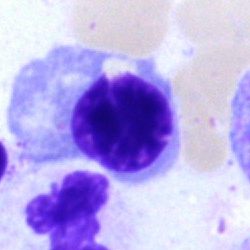A normoblast.